Pappenheim-stained; bone marrow smear
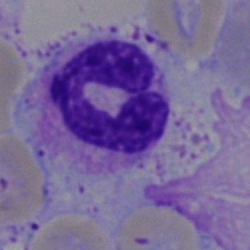
Q: What cell is this?
A: It is a segmented neutrophil.